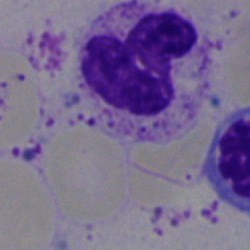 Morphology → segmented neutrophil.